Bone marrow aspirate smear: 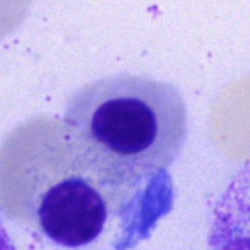 Q: What is the morphological classification of this cell?
A: It is a nucleated red blood cell.